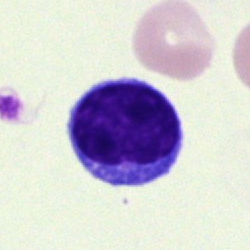 Bone marrow aspirate smear, cell at the center — lymphocyte.